250 by 250 pixels. Bone marrow smear. 40× oil immersion:
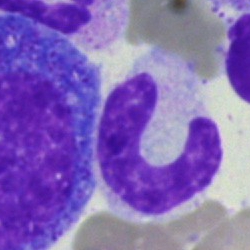

Cell: stab cell.